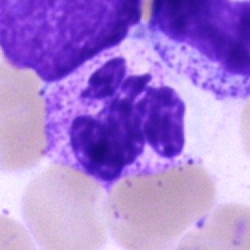 Classification: segmented neutrophil.